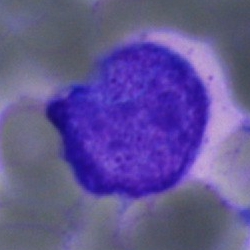
Morphological class: blast cell.